Bone marrow smear
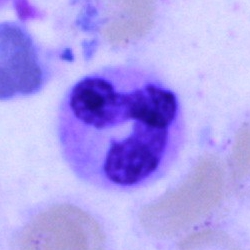 Polymorphonuclear neutrophil.